Bone marrow smear; cropped around one cell
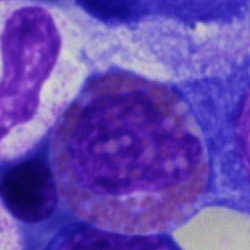 Morphology consistent with an eosinophil.